250×250 px; bone marrow smear — 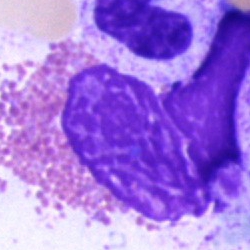 Morphology — eosinophilic granulocyte.